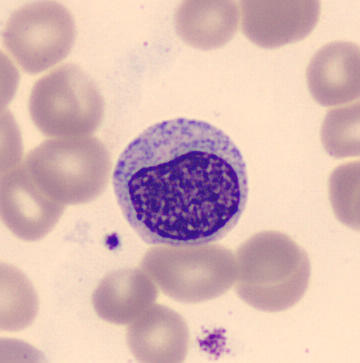

Specimen: peripheral blood smear.
Cell: myelocyte.
Lineage: myeloid.